Bone marrow aspirate smear; MGG-stained.
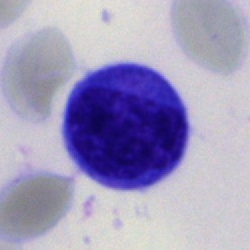

A monocyte.